Single-cell crop; bone marrow smear
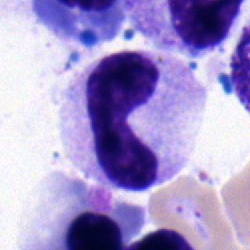The cell shown is a neutrophil (band).